Bone marrow smear · brightfield microscopy, 40× oil immersion · Pappenheim-stained: 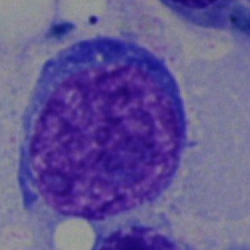
Q: What is shown here?
A: It is a blast.